May-Grünwald-Giemsa/Pappenheim stain. Bone marrow aspirate smear:
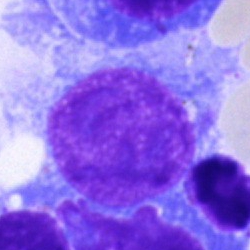 Cell at the center identified as a plasmacyte.